Peripheral blood smear: 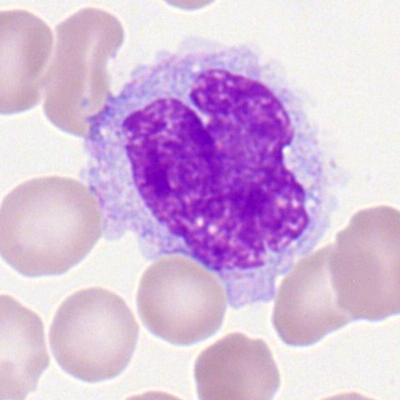

Q: Identify the cell.
A: It is a monocyte.